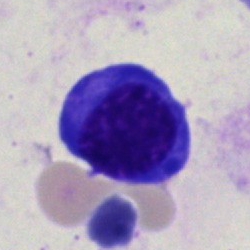

Q: Which cell type is shown here?
A: Normoblast.